Bone marrow smear. Pappenheim-stained
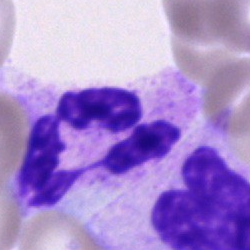

This is a segmented neutrophil.